Bone marrow aspirate smear · brightfield microscopy, 40× oil immersion: 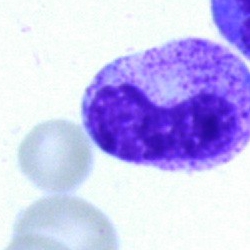 Q: What is shown here?
A: It is a band neutrophil.